Bone marrow aspirate smear
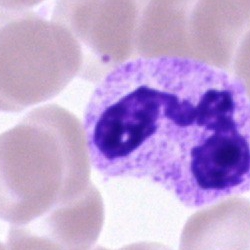Specimen: bone marrow aspirate smear.
Morphological class: segmented neutrophil.